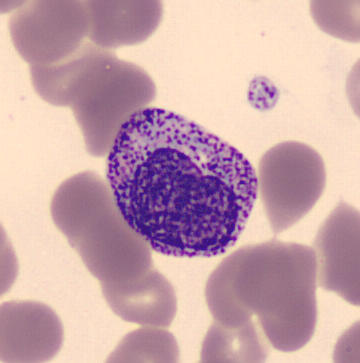

{"cell_type": "myelocyte"}

Single-cell crop. Peripheral blood smear.